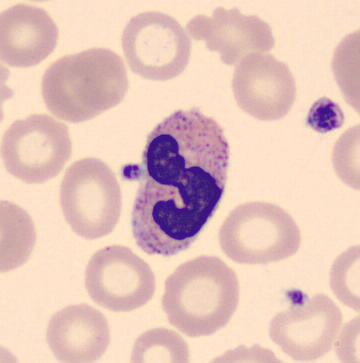

Stab cell.